Bone marrow aspirate smear. Image size 250×250. May-Grünwald-Giemsa/Pappenheim stain.
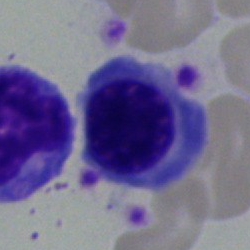
{"cell_type": "normoblast"}